Bone marrow aspirate smear: 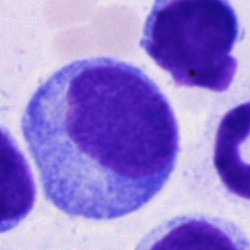Specimen: bone marrow aspirate smear.
Classification: progranulocyte.